Brightfield microscopy, 40× oil immersion · bone marrow smear · cropped around one cell: 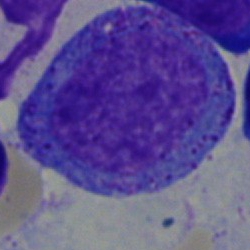Morphology consistent with a promyelocyte.